Bone marrow aspirate smear
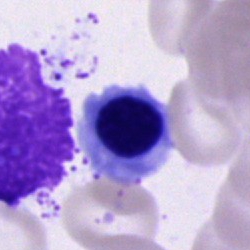Q: Identify the cell.
A: Normoblast.